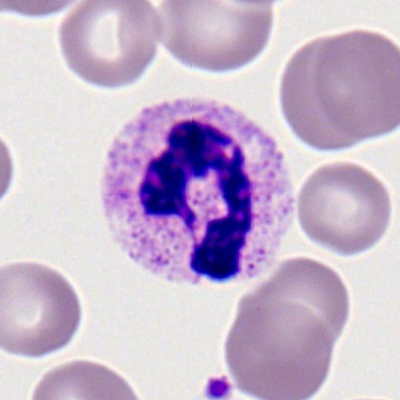

A neutrophil (segmented).